Peripheral blood film; 360 by 363 pixels:
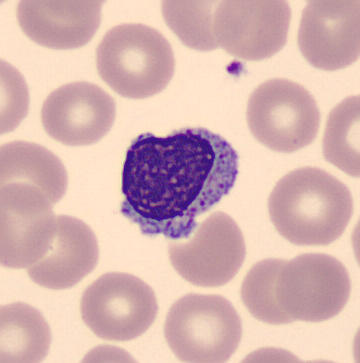The cell type is lymphocyte.